Bone marrow aspirate smear:
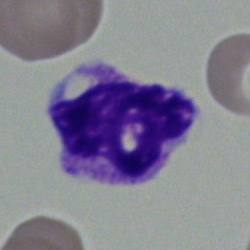
Cell type — neutrophil (segmented).